Bone marrow smear: 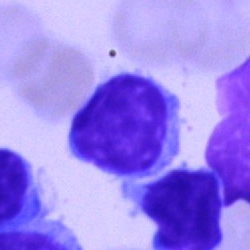
Specimen: bone marrow aspirate smear.
Cell: lymphocyte.